May-Grünwald-Giemsa stain. Bone marrow aspirate smear — 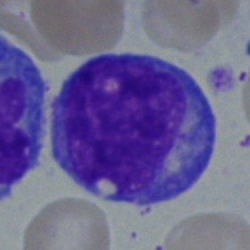 Cell = blast.